Romanowsky stain; peripheral blood film: 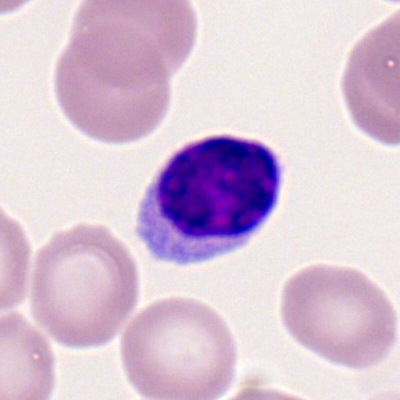
This is a lymphocyte.